MGG-stained; bone marrow aspirate smear.
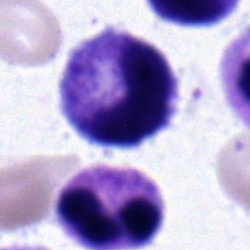 Classification — neutrophil (band).